Bone marrow aspirate smear — 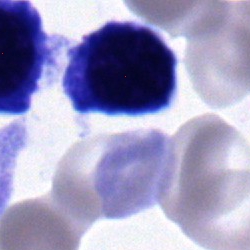
The cell shown is a normoblast.